Peripheral blood film; brightfield, 100× oil-immersion objective:
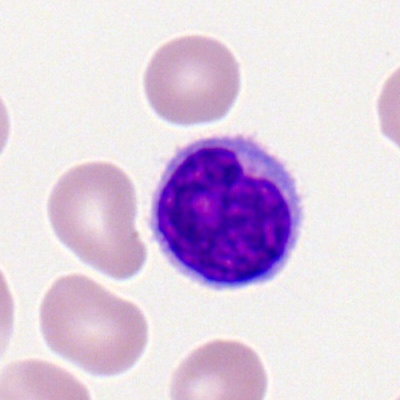

The cell is typical lymphocyte.